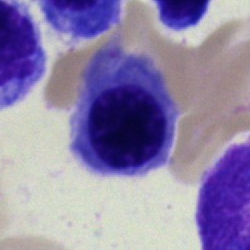 Single-cell crop from a bone marrow smear: erythroblast.